MGG-stained; bone marrow aspirate smear; brightfield microscopy, 40× oil immersion: 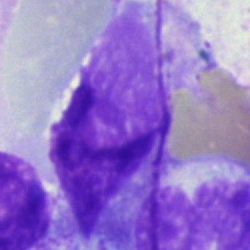Impression — artefact.